Pappenheim-stained; bone marrow smear:
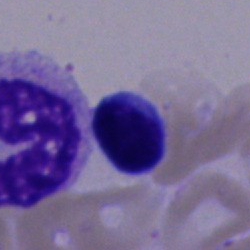Specimen: bone marrow smear.
Classification: lymphocyte.